Bone marrow smear
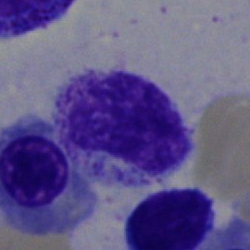
The cell is myelocyte.